Cropped around one cell; 40× oil immersion; bone marrow smear.
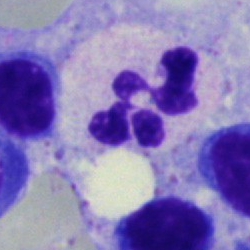

{"cell_type": "segmented neutrophil", "lineage": "myeloid"}